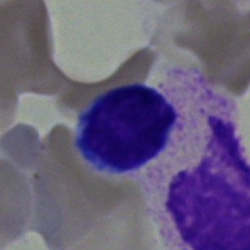
The cell is lymphocyte.